Single-cell crop · bone marrow aspirate smear.
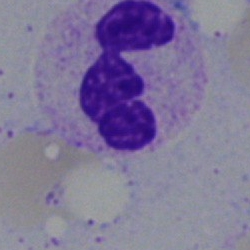 Q: What is shown here?
A: Segmented neutrophil.